Bone marrow smear · May-Grünwald-Giemsa stain · cell of interest centered in the field.
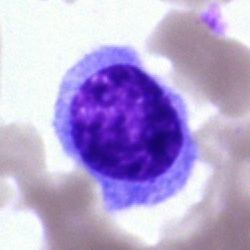
Morphology — hairy cell.